Bone marrow smear; single-cell crop: 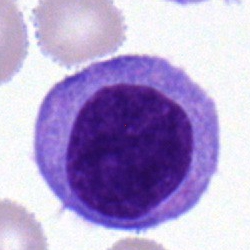

Q: Which cell type is shown here?
A: This is a lymphocyte.